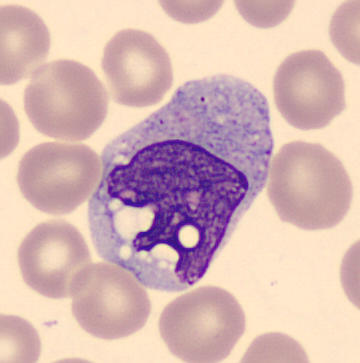 Specimen: peripheral blood smear.
Cell type: monocyte.
Lineage: myeloid.